Image size 250×250 · bone marrow aspirate smear · MGG-stained — 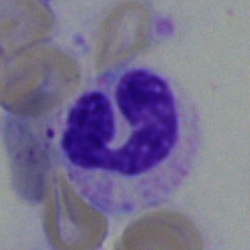

{"cell_type": "band-form neutrophil"}